Peripheral blood smear; Romanowsky-type stain; 100× oil immersion.
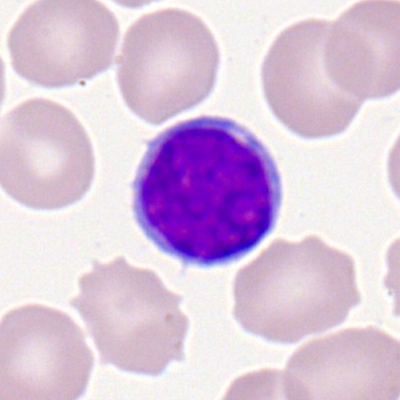

Cell: typical lymphocyte.